Cropped around one cell. Bone marrow smear.
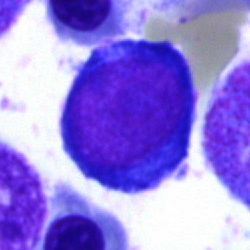

{"cell_type": "nucleated red blood cell", "lineage": "erythroid"}